Bone marrow smear:
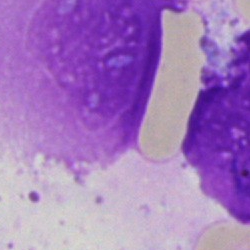 Q: What is shown here?
A: It is an artefact.